40× oil immersion. Bone marrow smear — 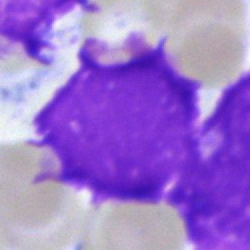Impression — artifact.